Bone marrow aspirate smear. 250×250 px. Single-cell crop: 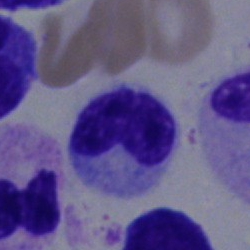Classification — neutrophil (band).